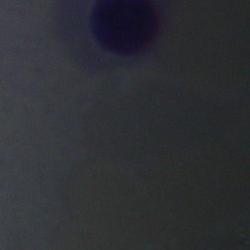
This is an artefact.